250×250 · bone marrow aspirate smear.
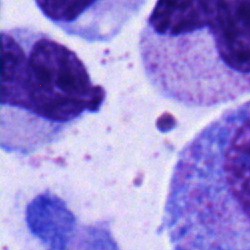
Specimen: bone marrow aspirate smear.
Morphological class: metamyelocyte.
Lineage: myeloid.